Bone marrow aspirate smear
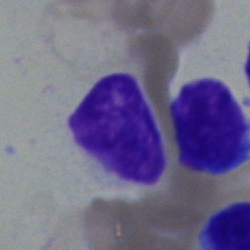Q: What is the morphological classification of this cell?
A: This is a lymphocyte.